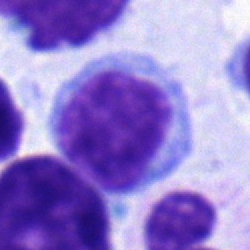

Bone marrow smear showing a lymphocyte.